Bone marrow smear: 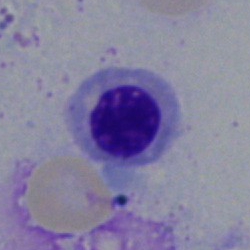

The classification is normoblast.